250×250 · bone marrow smear: 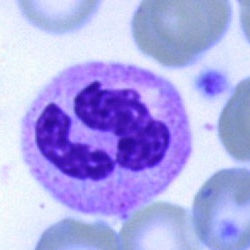 A neutrophil (segmented).